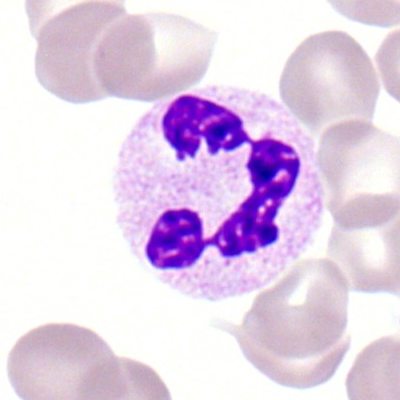Morphology consistent with a polymorphonuclear neutrophil.